Bone marrow smear; May-Grünwald-Giemsa stain: 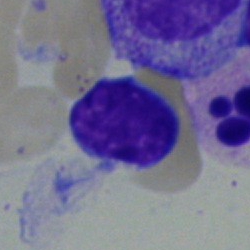 Q: What is shown here?
A: A lymphocyte.